Bone marrow aspirate smear; May-Grünwald-Giemsa/Pappenheim stain: 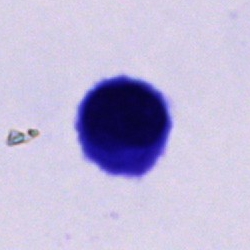

Showing an unidentifiable cell.